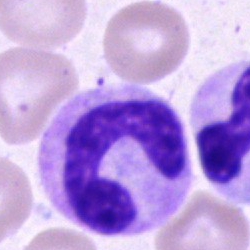 The cell shown is a neutrophil (band).